Bone marrow smear:
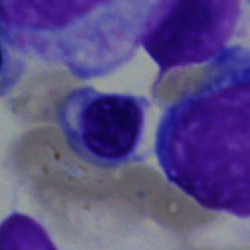
Cell type — erythroblast.